Bone marrow smear · Pappenheim-stained · 40× oil immersion.
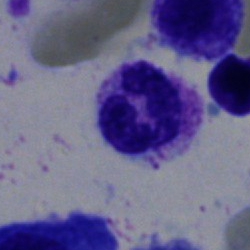Q: What is shown here?
A: Segmented neutrophil.